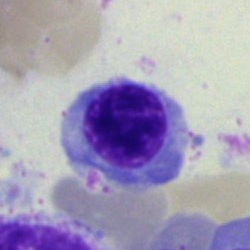Morphology → nucleated red blood cell.